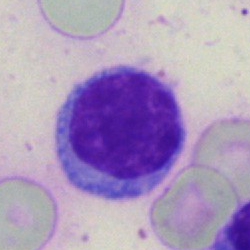Morphology consistent with a lymphocyte.